250 by 250 pixels · bone marrow smear.
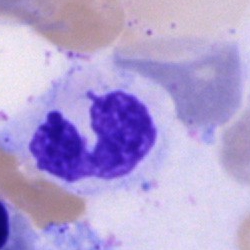

A segmented neutrophil.